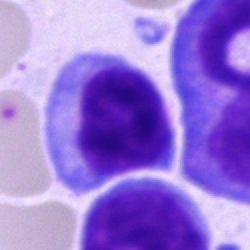The cell shown is a lymphocyte.